Peripheral blood smear; 400×400 px:
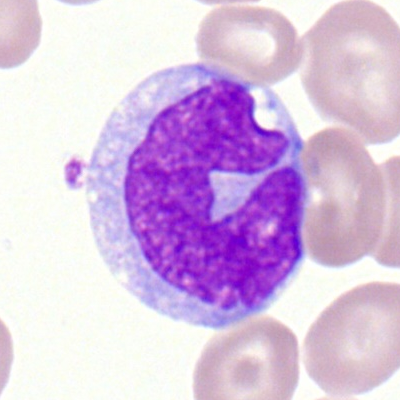

Specimen: peripheral blood smear.
Classification: monocyte.
Lineage: myeloid.